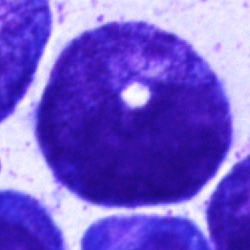

Morphology consistent with a progranulocyte.